Bone marrow aspirate smear
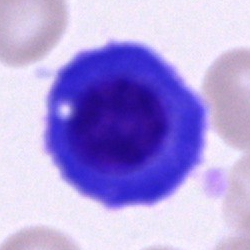Cell at the center identified as a plasmacyte.